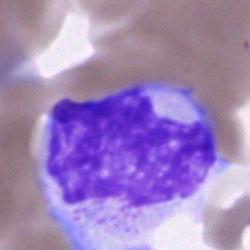
Impression → unidentifiable cell.